Bone marrow aspirate smear; May-Grünwald-Giemsa stain.
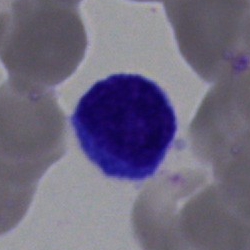
Cell type: lymphocyte.